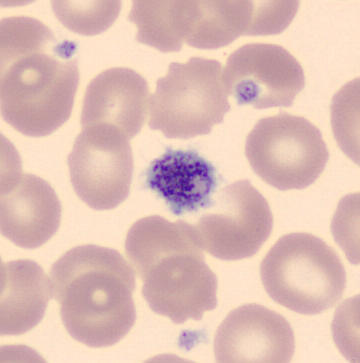

Specimen: peripheral blood smear.
Classification: thrombocyte.